Bone marrow aspirate smear; image size 250×250:
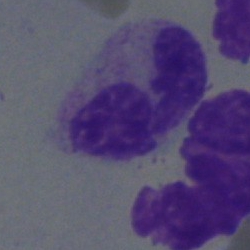
Neutrophil (segmented).